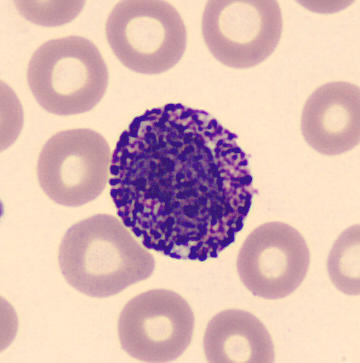MGG-stained. Peripheral blood smear. Cell type = basophil.